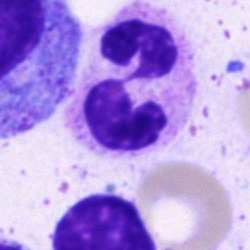
The morphological class is neutrophil (segmented).